Bone marrow smear — 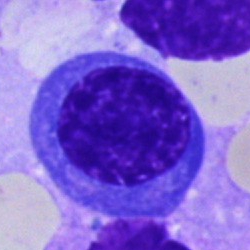Morphology — erythroblast.